Image size 250×250. Pappenheim-stained. Bone marrow smear:
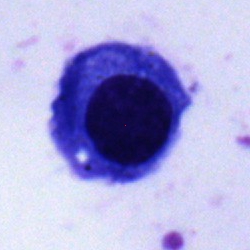

Impression — plasma cell.